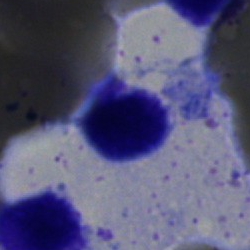

Morphological class: artifact.